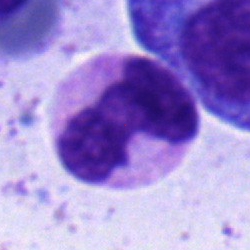

Specimen: bone marrow smear.
Cell: neutrophil (segmented).